250×250 px; bone marrow smear; brightfield microscopy, 40× oil immersion:
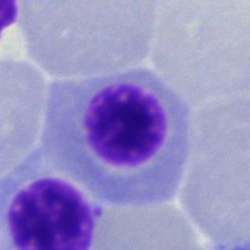Morphology consistent with a normoblast.